Peripheral blood film · Romanowsky stain:
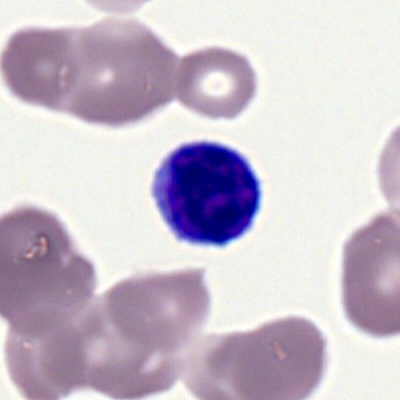

Showing a typical lymphocyte.